Bone marrow aspirate smear.
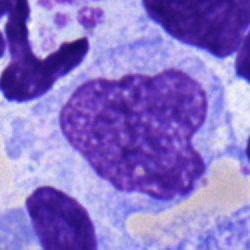 This is a monocyte.